Bone marrow smear.
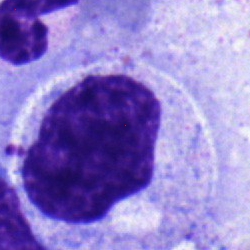

The cell shown is a myelocyte.